Bone marrow aspirate smear — 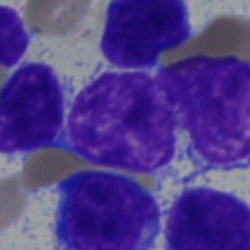

Morphological class: lymphocyte.